Romanowsky-type stain. Peripheral blood film.
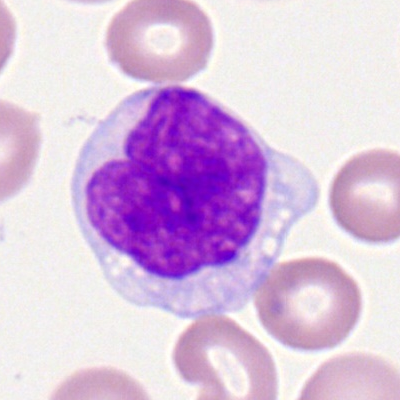

Cell = monocyte.